Bone marrow aspirate smear. May-Grünwald-Giemsa/Pappenheim stain
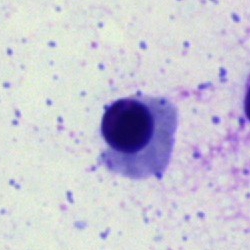Showing a nucleated red blood cell.